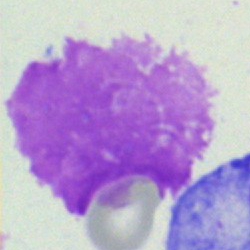 Showing an artefact.